Romanowsky stain. Peripheral blood film:
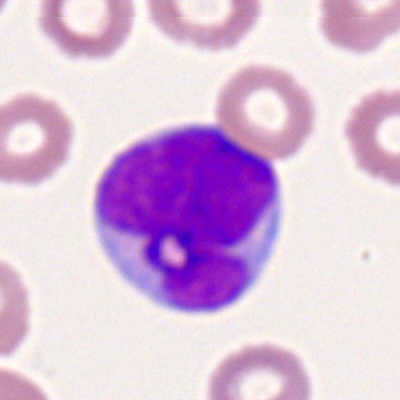
Cell type: myeloid blast.